Bone marrow aspirate smear · cropped around one cell · image size 250×250: 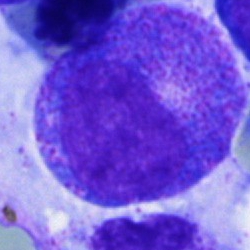
The cell is promyelocyte.